Bone marrow aspirate smear:
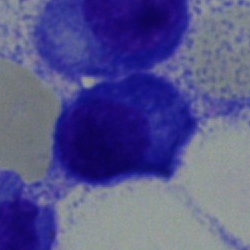Cell — plasmacyte.